Image size 250×250 · brightfield microscopy, 40× oil immersion · bone marrow aspirate smear — 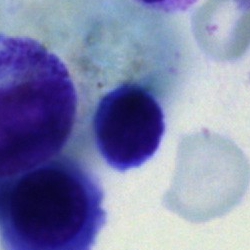
Lymphocyte.